Bone marrow smear — 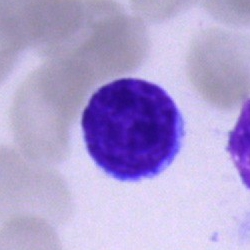
Cell type = lymphocyte.